Bone marrow aspirate smear
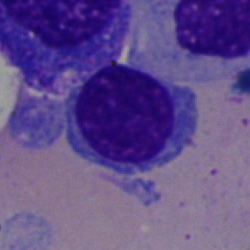 Showing a lymphocyte.